MGG-stained; 250×250 px; bone marrow smear
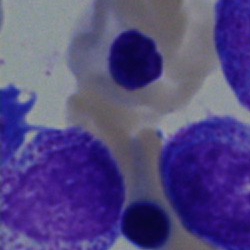 Q: What is shown here?
A: This is a nucleated red cell.